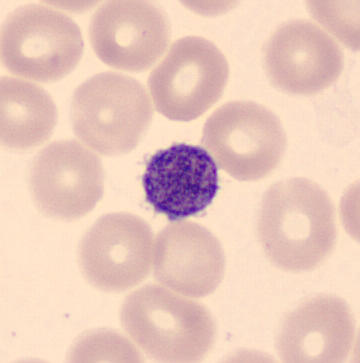
Peripheral blood smear. May Grünwald-Giemsa stain. A thrombocyte.